40× oil immersion · bone marrow smear
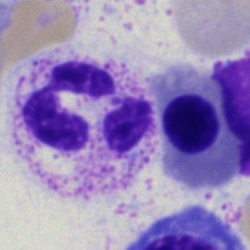

Polymorphonuclear neutrophil.